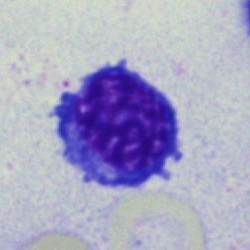

Impression — erythroblast.